Bone marrow smear. 250×250. Cropped around one cell
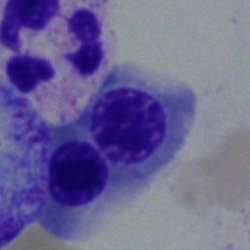Q: Which cell type is shown here?
A: A nucleated red blood cell.